Bone marrow smear: 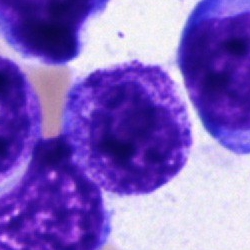
The cell shown is a myelocyte.